Brightfield microscopy, 40× oil immersion. Bone marrow aspirate smear: 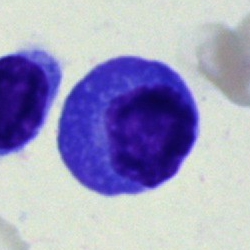 Q: Identify the cell.
A: A plasmacyte.